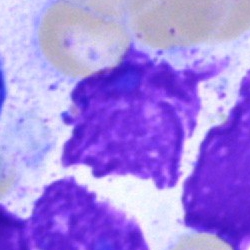 Impression — artefact.